Peripheral blood film — 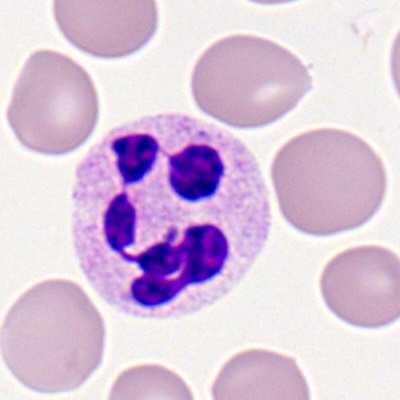
Q: Which cell type is shown here?
A: It is a neutrophil (segmented).